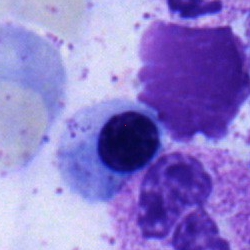Cell at the center identified as a normoblast.